Bone marrow aspirate smear — 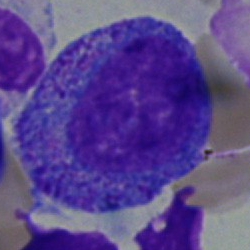Morphology — progranulocyte.